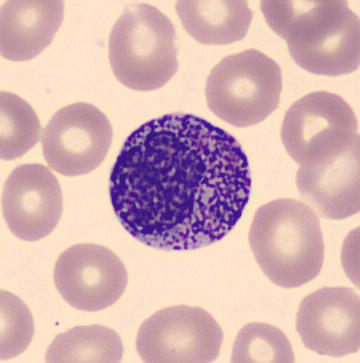
A myelocyte.